Bone marrow aspirate smear. Image size 250×250: 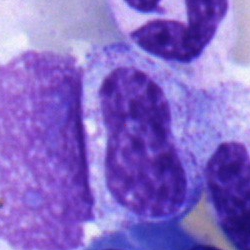 The cell is metamyelocyte.